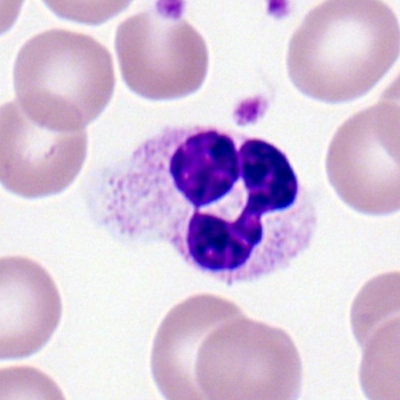
Impression → neutrophil (segmented).